Bone marrow smear: 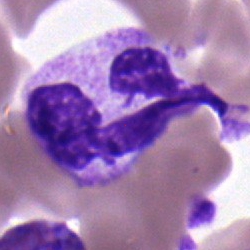

{"cell_type": "neutrophil (segmented)"}